Bone marrow aspirate smear.
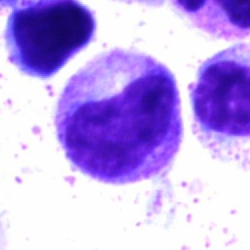
Morphology consistent with a myelocyte.